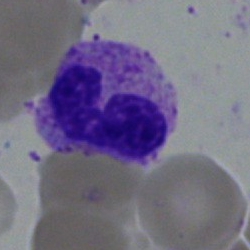Morphology — neutrophil (band).